Bone marrow aspirate smear. Field centered on one cell. 250 by 250 pixels — 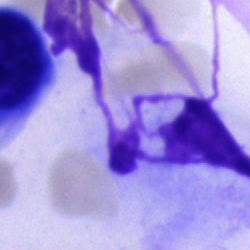Specimen: bone marrow aspirate smear.
Cell type: artifact.